Bone marrow aspirate smear:
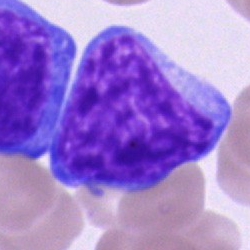
{"cell_type": "blast"}